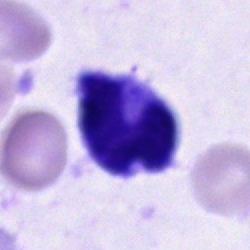 Specimen: bone marrow aspirate smear.
Cell type: unidentifiable cell.